Cropped around one cell · MGG-stained · bone marrow aspirate smear
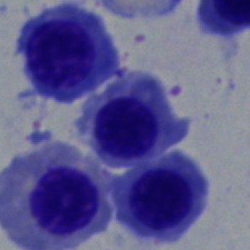Showing a nucleated red cell.